Bone marrow aspirate smear; 250 by 250 pixels
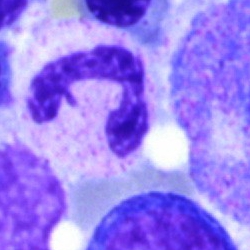

Cell = segmented neutrophil.